Bone marrow smear.
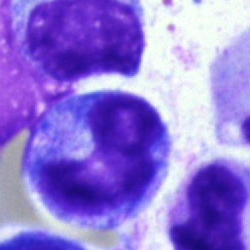

Progranulocyte.